Bone marrow smear
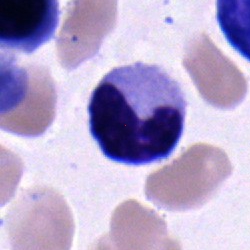
Q: Which cell type is shown here?
A: A band neutrophil.